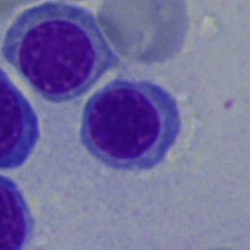Morphology → nucleated red cell.